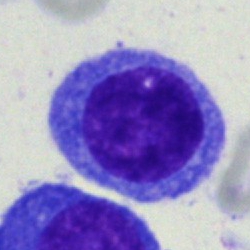

Classification = blast cell.